Bone marrow smear: 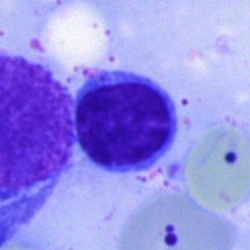Classification — lymphocyte.